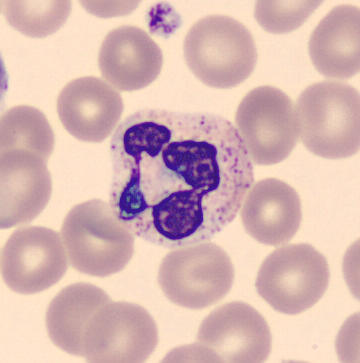 Acquisition: Peripheral blood film.

Q: What is shown here?
A: This is a segmented neutrophil.